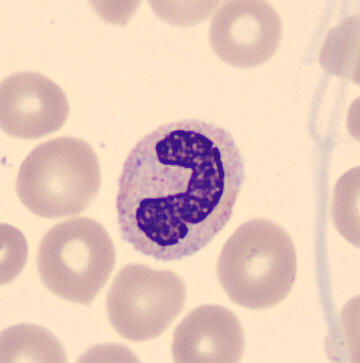 Neutrophil (band).
Peripheral blood film.